Bone marrow smear:
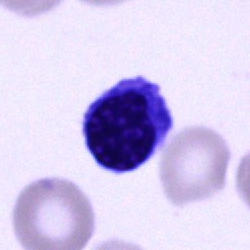An erythroblast.